Single-cell crop. Peripheral blood film
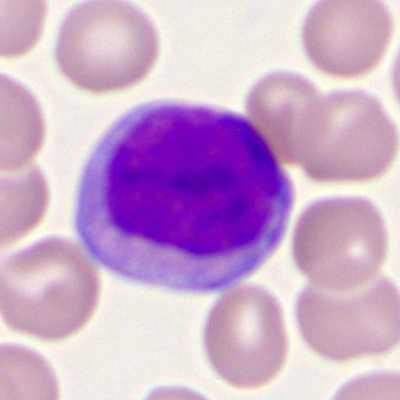
Q: Which cell type is shown here?
A: This is a myeloblast.